Peripheral blood film.
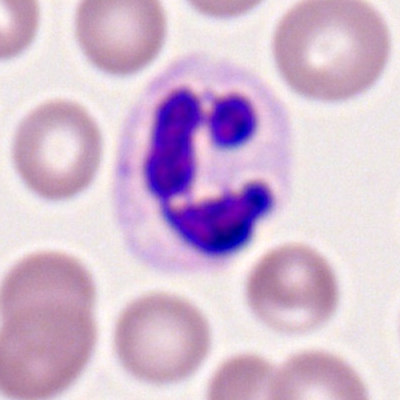This is a polymorphonuclear neutrophil.